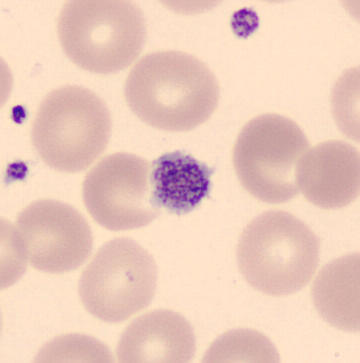Peripheral blood smear.
Q: What is this?
A: Thrombocyte.